Bone marrow smear
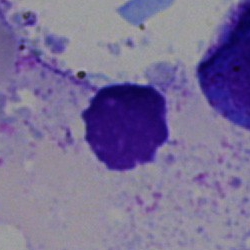 This is an artefact.